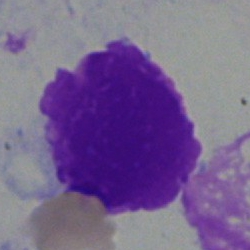
Q: What is shown here?
A: This is an artifact.